Bone marrow aspirate smear; 40× oil immersion: 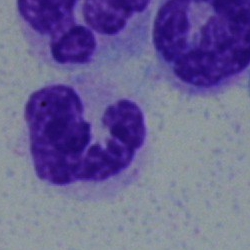

Classification: neutrophil (segmented).